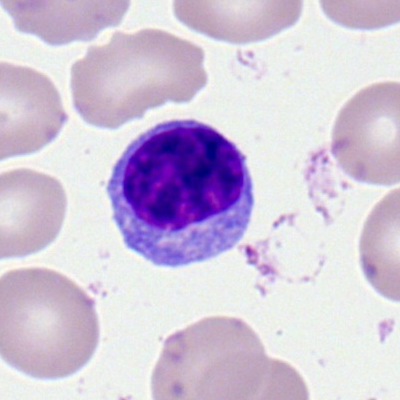 Q: What is the morphological classification of this cell?
A: This is a typical lymphocyte.